Bone marrow aspirate smear. Pappenheim-stained — 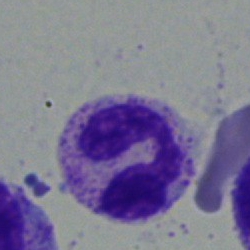
The cell type is segmented neutrophil.